Brightfield microscopy, 40× oil immersion · bone marrow smear
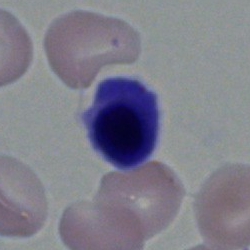 Morphology consistent with a normoblast.